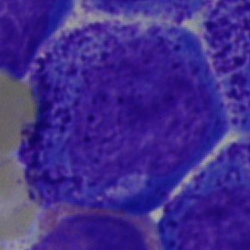

Single-cell crop from a bone marrow smear: promyelocyte.